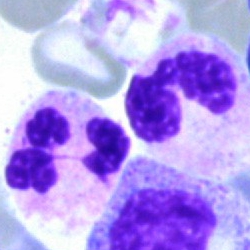 Impression — polymorphonuclear neutrophil.